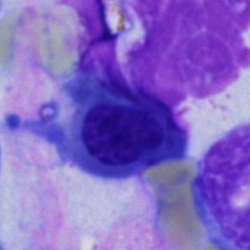

Classification — erythroblast.